400 by 400 pixels; peripheral blood smear — 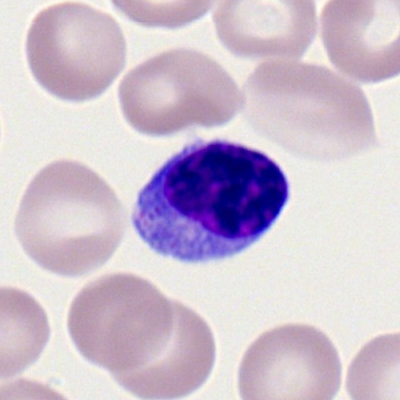Q: Which cell type is shown here?
A: A typical lymphocyte.